Bone marrow smear · single-cell crop: 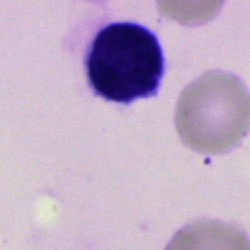
Morphology — artifact.